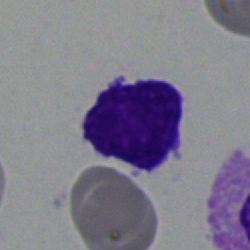
Bone marrow aspirate smear, cell at the center — lymphocyte.